Bone marrow smear — 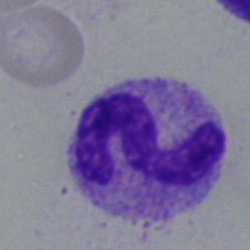Q: Identify the cell.
A: Segmented neutrophil.